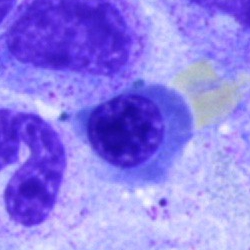
Q: What type of cell is this?
A: This is a nucleated red blood cell.